Bone marrow smear:
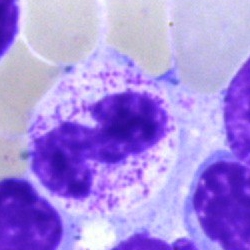Morphological class: segmented neutrophil.